Bone marrow aspirate smear · 40× objective, oil immersion: 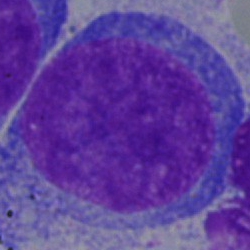 Morphology — blast.